May-Grünwald-Giemsa/Pappenheim stain; bone marrow aspirate smear; 250×250
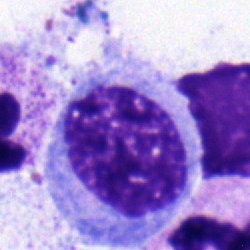A myelocyte.